Bone marrow aspirate smear.
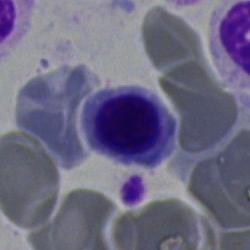
Erythroblast.